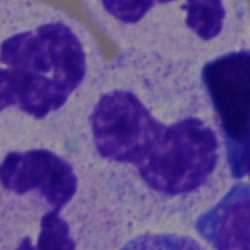Specimen: bone marrow smear.
Classification: band neutrophil.